Bone marrow smear · 250×250.
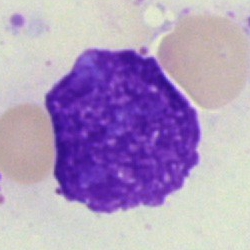

Impression → artefact.